Peripheral blood smear · 100× objective, oil immersion
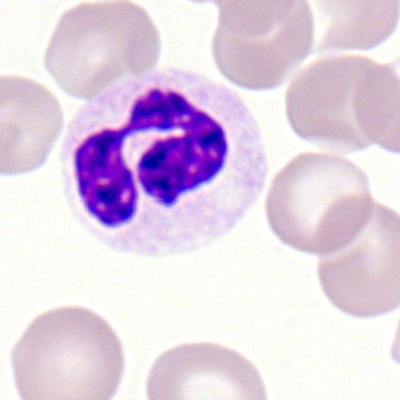

Specimen: peripheral blood smear.
Cell: segmented neutrophil.